Bone marrow aspirate smear.
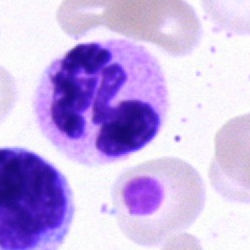

Showing a segmented neutrophil.